Bone marrow aspirate smear
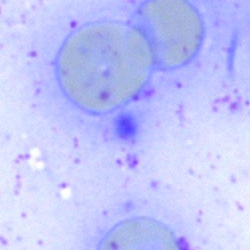

Specimen: bone marrow aspirate smear.
Cell type: artifact.